M8 digital microscope (Precipoint), 100× oil immersion; cropped around one cell; peripheral blood film.
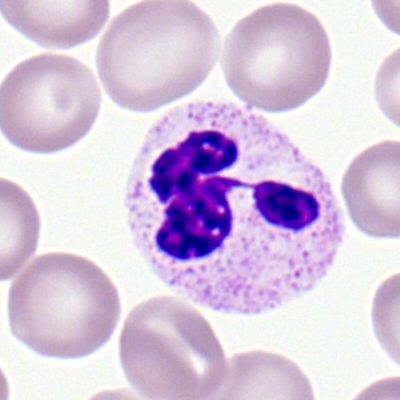

Impression — neutrophil (segmented).